Peripheral blood film; 100× oil immersion; Romanowsky stain
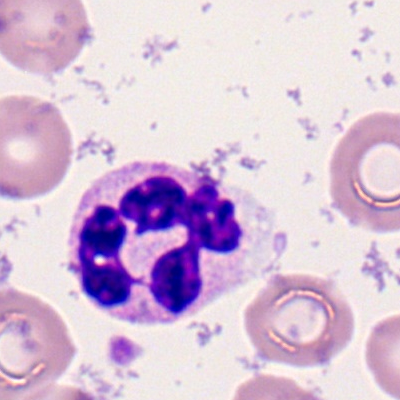
Polymorphonuclear neutrophil.